Bone marrow aspirate smear.
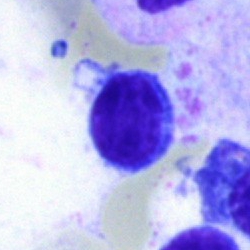
Cell: lymphocyte.